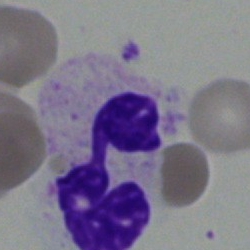Cell — polymorphonuclear neutrophil.